Bone marrow aspirate smear: 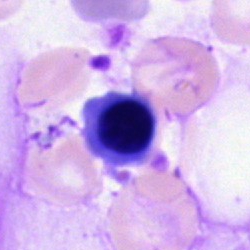 Specimen: bone marrow smear.
Morphological class: nucleated red cell.